Cropped around one cell · peripheral blood smear · Romanowsky-stained:
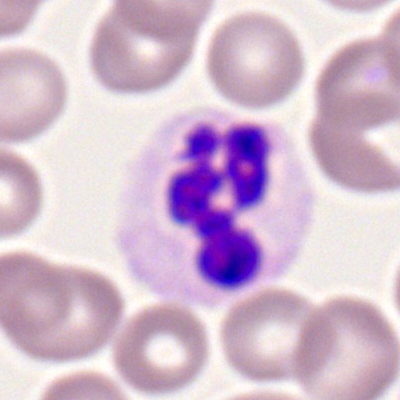
Classification = neutrophil (segmented).